Bone marrow smear:
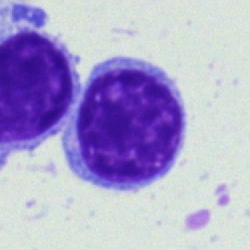 Showing a lymphocyte.